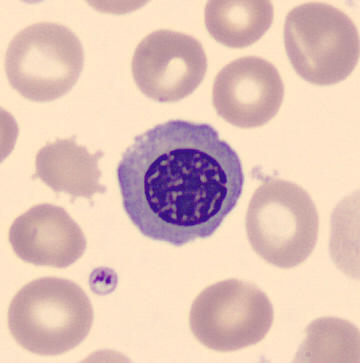
Morphology — nucleated red cell.